Bone marrow smear
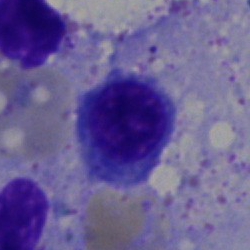Morphological class: erythroblast.